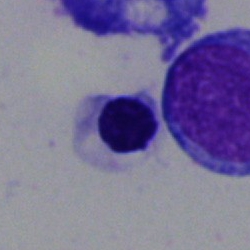
An erythroblast.